Bone marrow smear — 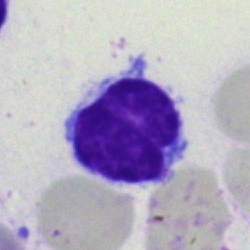

Morphological class — lymphocyte.